40× objective, oil immersion; bone marrow aspirate smear; 250 by 250 pixels: 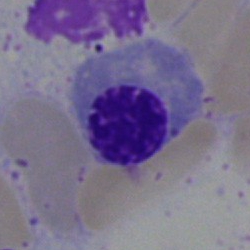

Specimen: bone marrow aspirate smear.
Morphological class: erythroblast.
Lineage: erythroid.